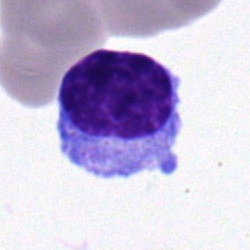Cell — lymphocyte.